Bone marrow aspirate smear: 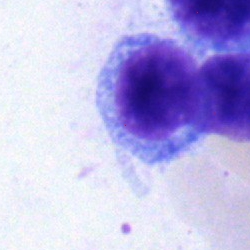

Q: What is shown here?
A: Lymphocyte.